Bone marrow smear.
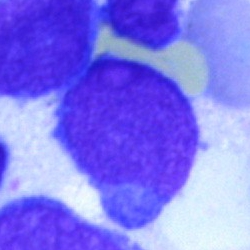Impression — blast cell.